Bone marrow smear · 250×250 — 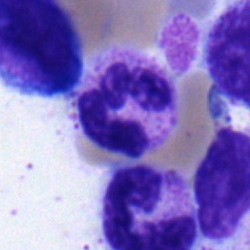

Cell at the center identified as a segmented neutrophil.